May-Grünwald-Giemsa/Pappenheim stain; bone marrow smear — 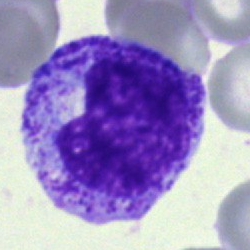This is a myelocyte.